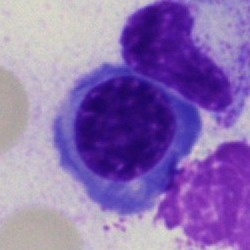The cell type is normoblast.